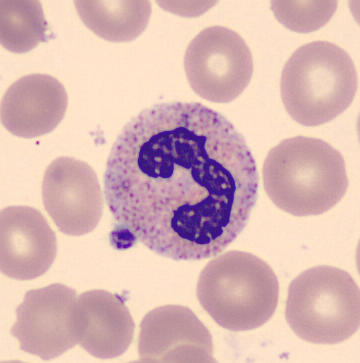

Specimen: peripheral blood smear.
Classification: segmented neutrophil.
Lineage: myeloid.